Bone marrow aspirate smear.
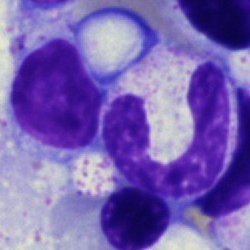
Band-form neutrophil.